Peripheral blood film:
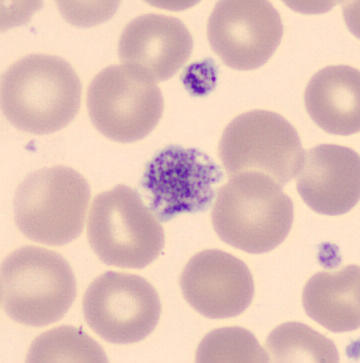

Impression → platelet (thrombocyte).